40× oil immersion. Cell of interest centered in the field. Bone marrow smear:
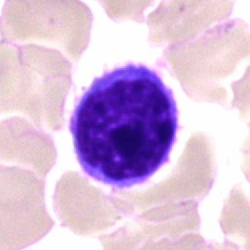

Q: What type of cell is this?
A: It is a lymphocyte.